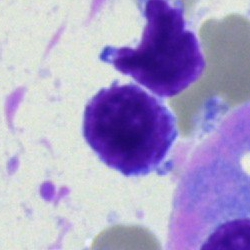
Morphology consistent with a lymphocyte.